Bone marrow aspirate smear: 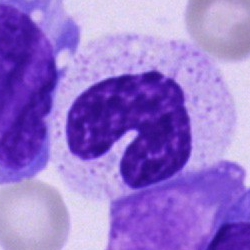

The cell shown is a band-form neutrophil.